Bone marrow aspirate smear; single-cell crop.
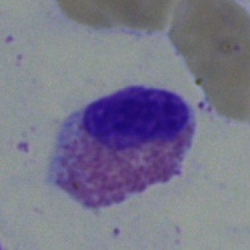Morphological class = eosinophilic granulocyte.